Bone marrow smear
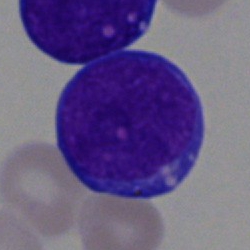Q: Identify the cell.
A: Blast.